Bone marrow smear
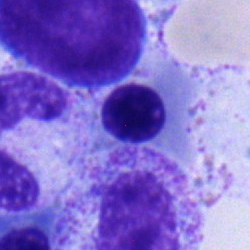

Specimen: bone marrow aspirate smear.
Classification: nucleated red cell.